Bone marrow smear:
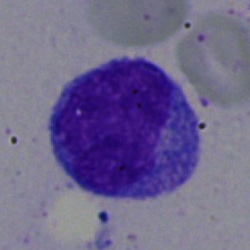Morphology — progranulocyte.